Bone marrow smear:
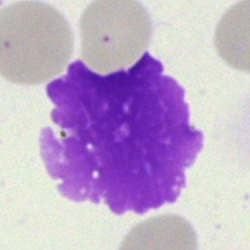Q: What is shown here?
A: An artefact.